Bone marrow smear. Image size 250×250:
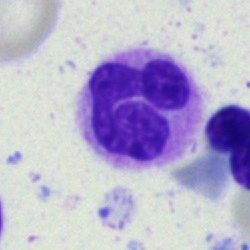
Morphological class: neutrophil (segmented).